Field centered on one cell; bone marrow smear.
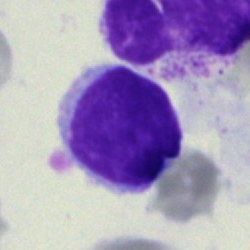

This is a lymphocyte.